40× objective, oil immersion · bone marrow smear — 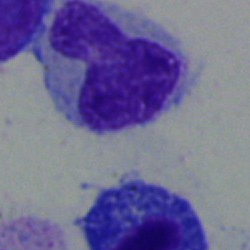

Impression → monocyte.